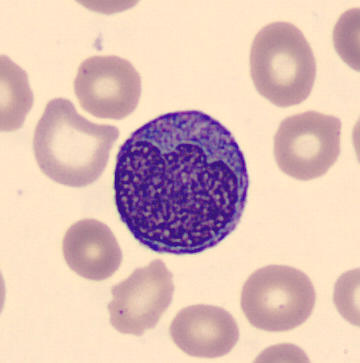 Impression → monocyte.

Peripheral blood film; field centered on one cell; image size 360×363.